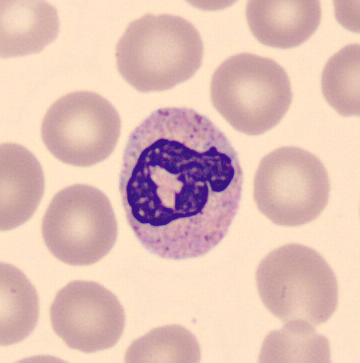 A neutrophil (band) on a peripheral blood smear.